Bone marrow aspirate smear
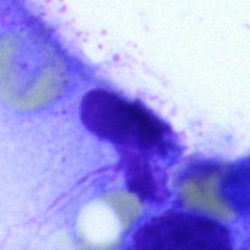 This is an artefact.